Bone marrow aspirate smear — 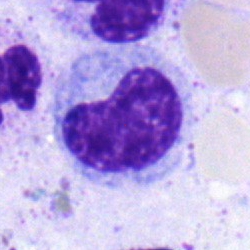

Q: What cell is this?
A: It is a metamyelocyte.